Bone marrow aspirate smear · cell of interest centered in the field:
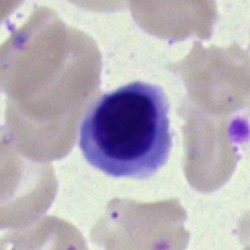

Cell = nucleated red cell.